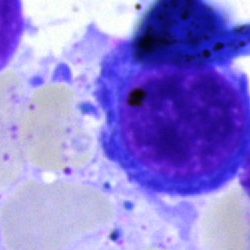

Morphology — normoblast.